Bone marrow smear: 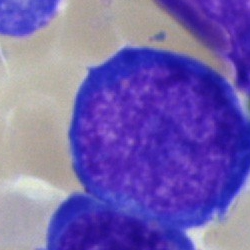 Showing a proerythroblast.